May-Grünwald-Giemsa stain; bone marrow smear: 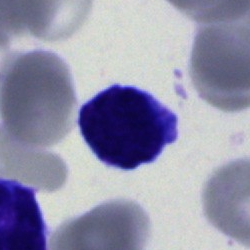 Cell at the center identified as a blast.